Bone marrow smear — 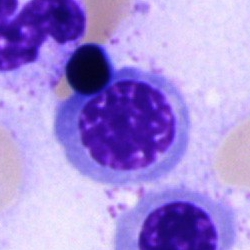Showing a nucleated red cell.